May-Grünwald-Giemsa stain · 250×250 px · bone marrow aspirate smear
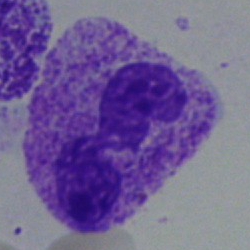

An eosinophil.